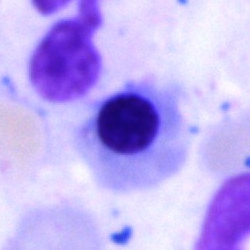 A nucleated red cell on a bone marrow smear.